Bone marrow smear
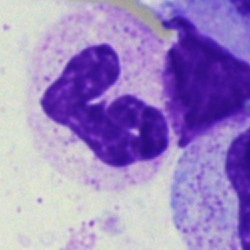
Classification — neutrophil (segmented).